Peripheral blood smear — 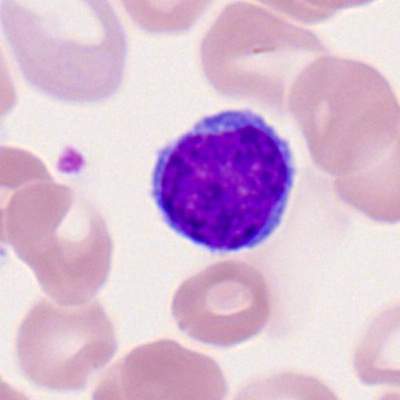Cell — lymphocyte.